Bone marrow smear: 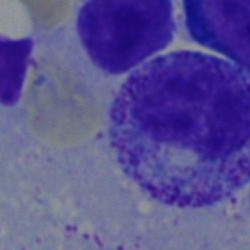
Morphology consistent with a myelocyte.